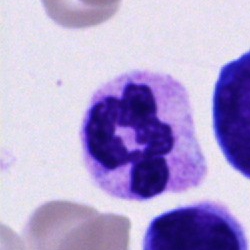A segmented neutrophil.